250×250 px. Bone marrow aspirate smear — 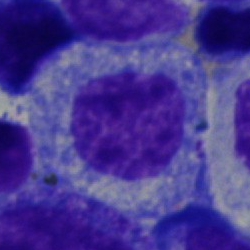Cell at the center identified as a myelocyte.